Bone marrow aspirate smear. Brightfield microscopy, 40× oil immersion — 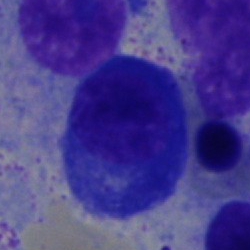 Morphological class: plasma cell.